Image size 250×250; bone marrow aspirate smear — 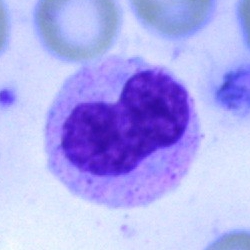 {"cell_type": "metamyelocyte", "lineage": "myeloid"}